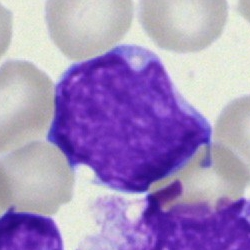

Q: Which cell type is shown here?
A: Blast.